Bone marrow aspirate smear
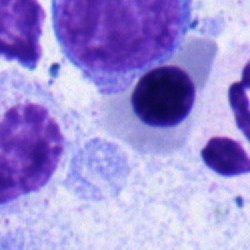

This is a blast.